Bone marrow smear. 40× objective, oil immersion. Image size 250×250.
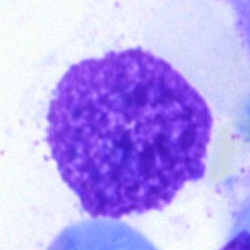
The cell shown is an artefact.